250×250 · bone marrow aspirate smear · single-cell crop:
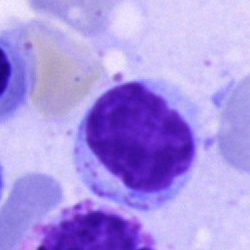

Cell: lymphocyte.